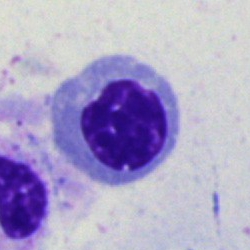

Q: What is shown here?
A: It is a nucleated red cell.